250×250 · bone marrow smear.
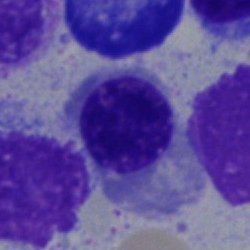The classification is nucleated red cell.